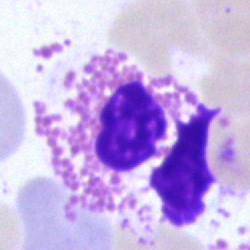

Cell at the center identified as an artifact.